Bone marrow aspirate smear; Pappenheim-stained; single-cell crop:
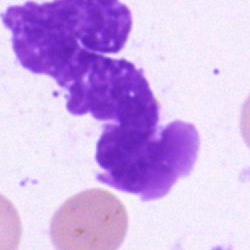 Classification = artifact.